Bone marrow smear; field centered on one cell
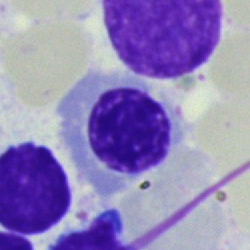
Q: What is the morphological classification of this cell?
A: A nucleated red blood cell.